40× objective, oil immersion · bone marrow smear:
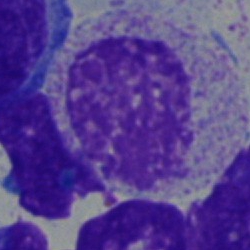
Myelocyte.